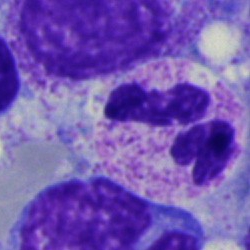

Specimen: bone marrow smear.
Morphological class: polymorphonuclear neutrophil.